Bone marrow smear. 250 by 250 pixels. Brightfield, 40× oil-immersion objective.
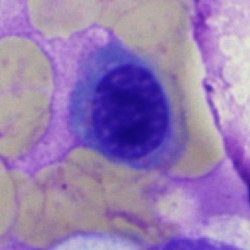
This is a nucleated red blood cell.